Bone marrow smear — 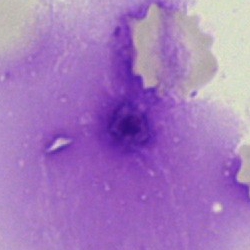
The cell type is artefact.